Image size 250×250; bone marrow smear: 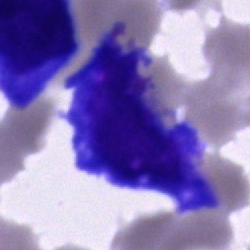 Impression — blast cell.